Peripheral blood film. Brightfield, 100× oil-immersion objective — 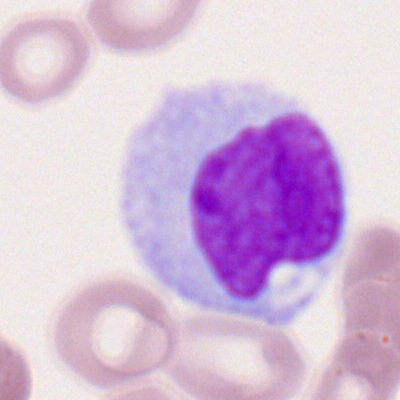 Specimen: peripheral blood smear.
Morphological class: monocyte.